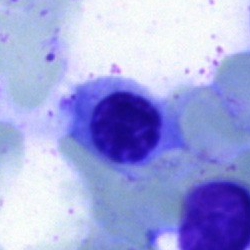

Q: What is the morphological classification of this cell?
A: This is an erythroblast.